Cropped around one cell. Bone marrow smear. Brightfield, 40× oil-immersion objective:
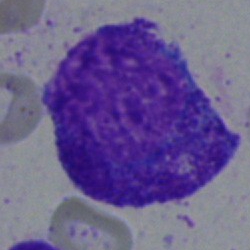
The cell shown is a progranulocyte.